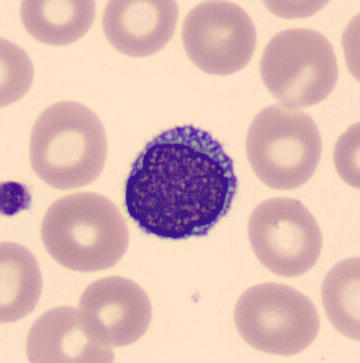Cell type: lymphocyte.
Preparation: Cropped around one cell. Peripheral blood smear. MGG-stained.